Bone marrow smear — 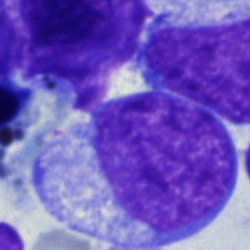 Impression → blast.